Brightfield microscopy, 40× oil immersion; bone marrow smear:
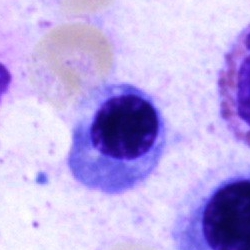 Nucleated red blood cell.